250 by 250 pixels. 40× oil immersion. Bone marrow aspirate smear: 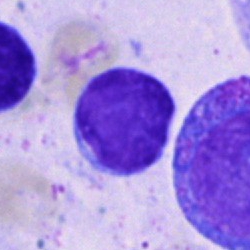 The cell shown is a lymphocyte.